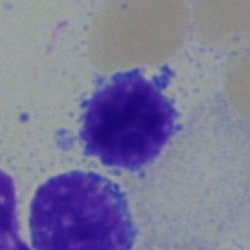

The cell shown is a lymphocyte.